Bone marrow smear · single-cell crop.
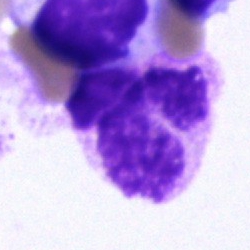

The classification is polymorphonuclear neutrophil.